Peripheral blood smear.
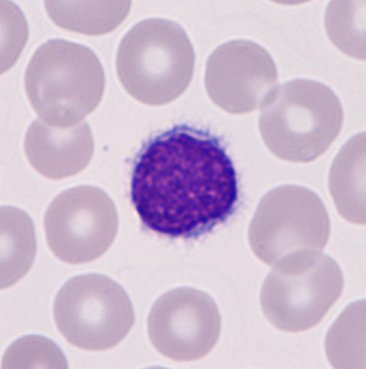

Morphology consistent with a lymphocyte.